Bone marrow smear — 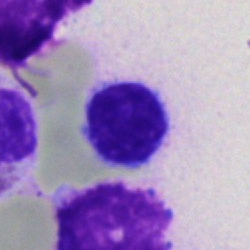

Showing a lymphocyte.